Bone marrow smear:
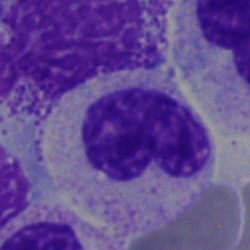

Showing a metamyelocyte.